May-Grünwald-Giemsa stain; bone marrow aspirate smear; image size 250×250 — 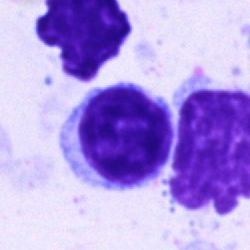 Cell — lymphocyte.